Bone marrow aspirate smear; MGG-stained.
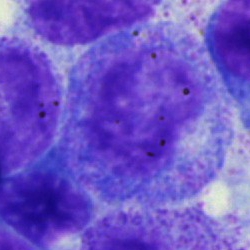 Q: What is shown here?
A: This is a progranulocyte.